M8 digital microscope (Precipoint), 100× oil immersion. Peripheral blood film
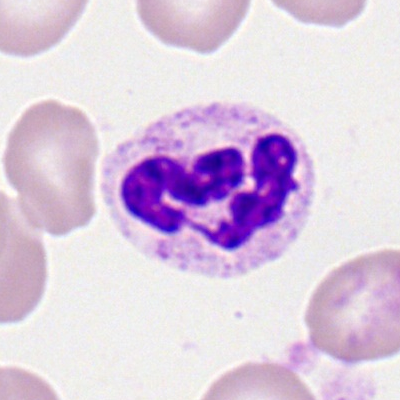 The morphological class is polymorphonuclear neutrophil.